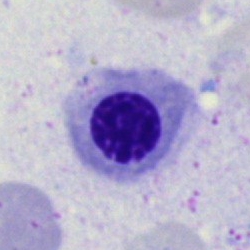The cell is nucleated red cell.